Bone marrow smear · brightfield, 40× oil-immersion objective · cropped around one cell
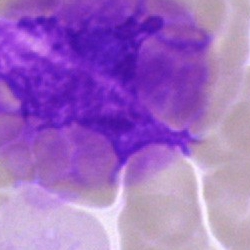Showing an artifact.